Brightfield, 40× oil-immersion objective; bone marrow aspirate smear; field centered on one cell.
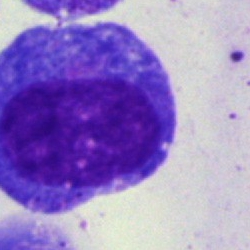 Morphology → promyelocyte.